Peripheral blood film. 100× oil immersion.
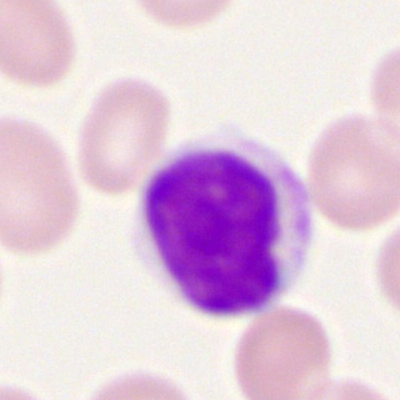
Classification: lymphocyte.